Bone marrow aspirate smear — 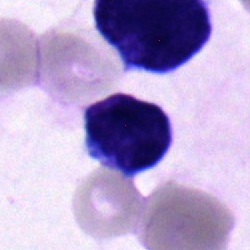
Morphology → lymphocyte.